Field centered on one cell; bone marrow aspirate smear: 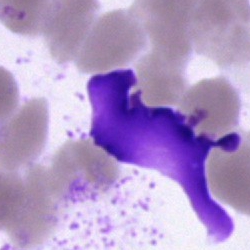Cell at the center identified as an artifact.